Bone marrow smear:
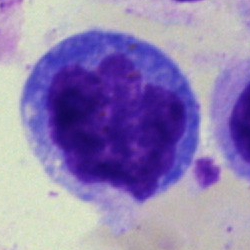 Impression → monocyte.